Peripheral blood film:
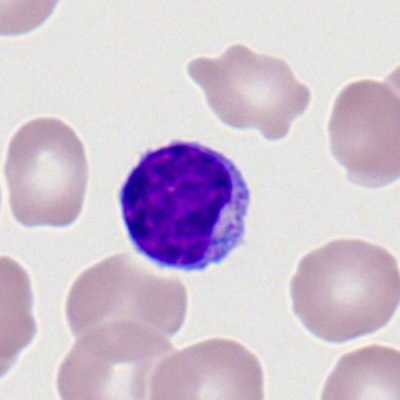 Morphology → typical lymphocyte.